Bone marrow aspirate smear: 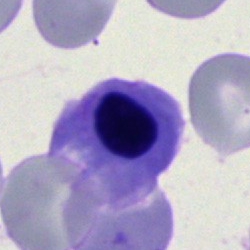

The cell is nucleated red blood cell.